Bone marrow smear
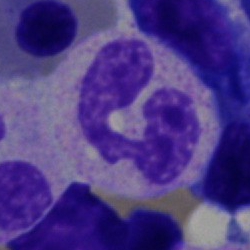
Morphology → neutrophil (segmented).